Bone marrow smear
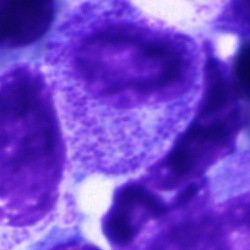 {"cell_type": "myelocyte", "lineage": "myeloid"}